Bone marrow aspirate smear.
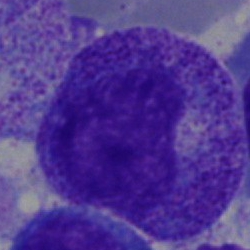Classification — metamyelocyte.